Bone marrow smear
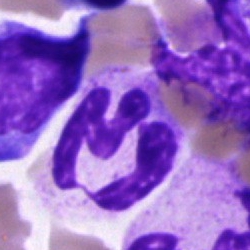The cell type is segmented neutrophil.